Bone marrow aspirate smear · cropped around one cell — 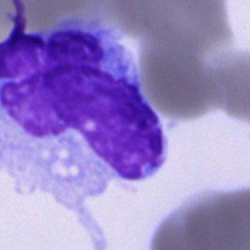 Q: Identify the cell.
A: Monocyte.